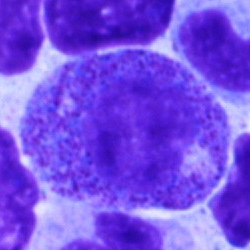This is a promyelocyte.